400×400; peripheral blood smear: 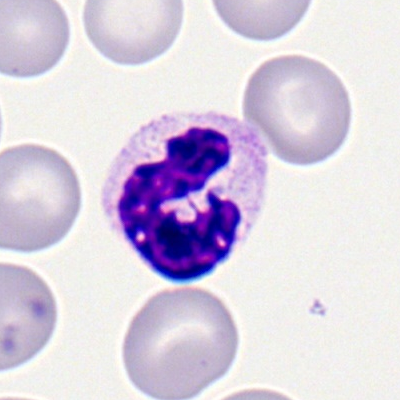
{"cell_type": "polymorphonuclear neutrophil", "lineage": "myeloid"}